Bone marrow aspirate smear — 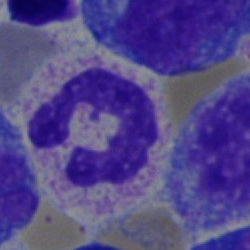Q: Which cell type is shown here?
A: A polymorphonuclear neutrophil.